Bone marrow aspirate smear.
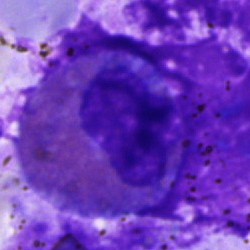 An eosinophilic granulocyte.